250×250 px · bone marrow smear · Pappenheim-stained — 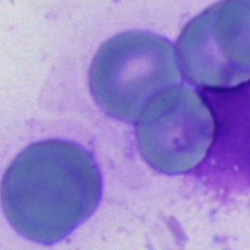
Q: What is shown here?
A: An artefact.